May-Grünwald-Giemsa/Pappenheim stain · bone marrow aspirate smear: 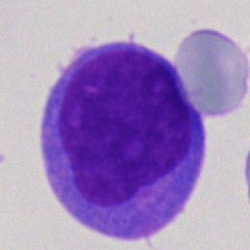 This is a blast cell.